Bone marrow smear:
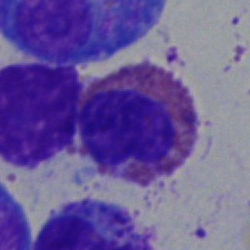
An eosinophilic granulocyte.